Bone marrow aspirate smear — 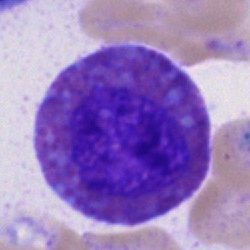

Cell at the center identified as an eosinophil.